Bone marrow smear; brightfield, 40× oil-immersion objective
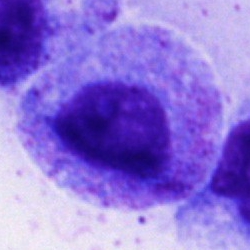
Specimen: bone marrow aspirate smear.
Cell: promyelocyte.
Lineage: myeloid.